Single-cell crop; 250 by 250 pixels; bone marrow aspirate smear.
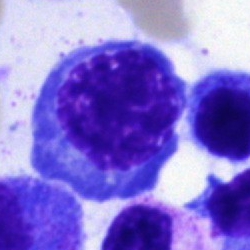

Cell type = nucleated red blood cell.